Brightfield microscopy, 40× oil immersion. Bone marrow aspirate smear: 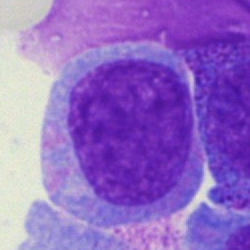Q: What is shown here?
A: It is a blast.